Bone marrow aspirate smear.
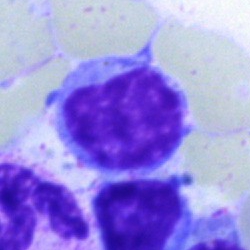

Q: Identify the cell.
A: A lymphocyte.